Bone marrow smear:
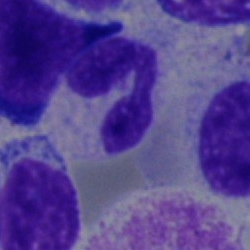 Specimen: bone marrow aspirate smear.
Cell type: polymorphonuclear neutrophil.